Peripheral blood film.
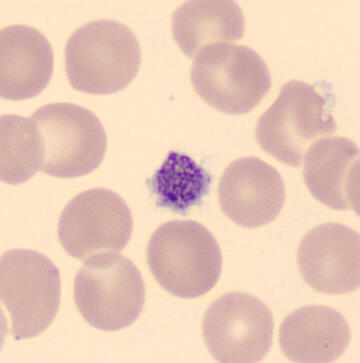
{"cell_type": "thrombocyte"}